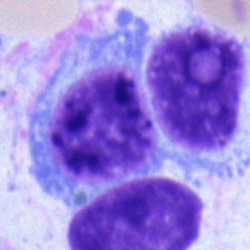Impression → progranulocyte.